Bone marrow smear:
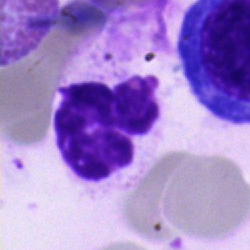
Morphological class: polymorphonuclear neutrophil.